Brightfield, 40× oil-immersion objective · bone marrow aspirate smear · Pappenheim-stained: 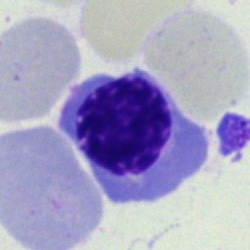{"cell_type": "nucleated red blood cell"}